Brightfield microscopy, 40× oil immersion; 250 by 250 pixels; bone marrow aspirate smear.
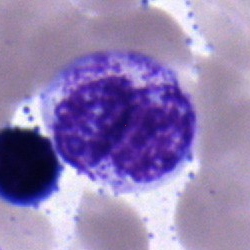 Morphology → polymorphonuclear neutrophil.